Bone marrow smear. MGG-stained
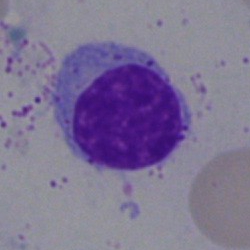
Classification — lymphocyte.